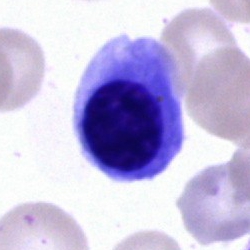
A normoblast.